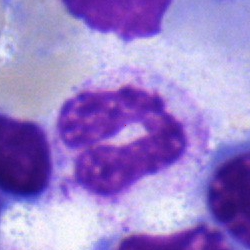
Bone marrow aspirate smear, cell at the center — stab cell.